Bone marrow smear — 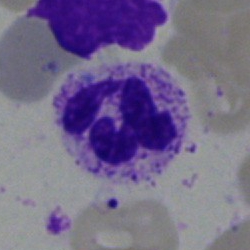

Q: Identify the cell.
A: This is a polymorphonuclear neutrophil.